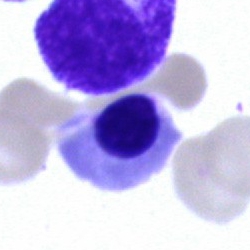Classification — nucleated red cell.